Brightfield microscopy, 40× oil immersion. Bone marrow aspirate smear. Pappenheim-stained:
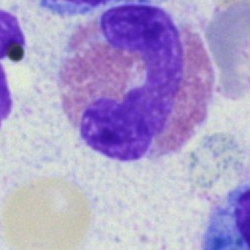
The cell shown is an eosinophilic granulocyte.